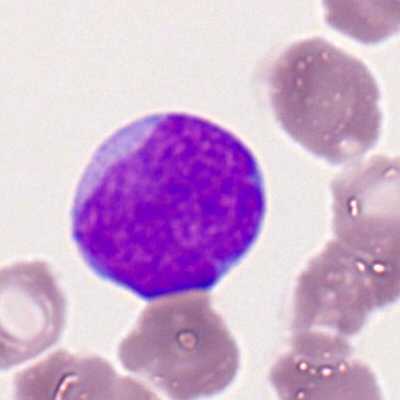
Showing a myeloid blast.